Brightfield microscopy, 40× oil immersion. Bone marrow aspirate smear
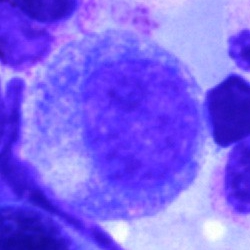

Cell type — promyelocyte.